Peripheral blood smear — 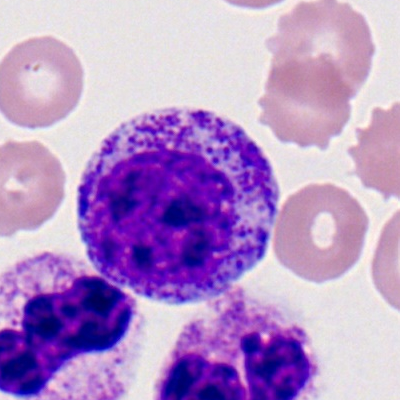 Morphology consistent with a myelocyte.